Bone marrow aspirate smear. 250×250: 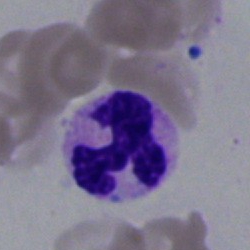Cell type: neutrophil (segmented).